May-Grünwald-Giemsa/Pappenheim stain; bone marrow aspirate smear.
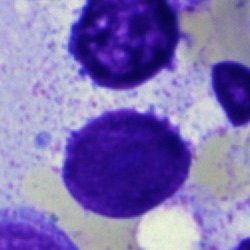 Morphology consistent with an artefact.